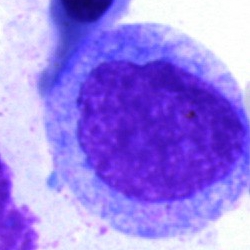
Showing a promyelocyte.